Bone marrow aspirate smear; 250×250 px: 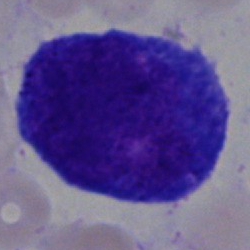 Morphological class = blast cell.